Peripheral blood film; Romanowsky stain: 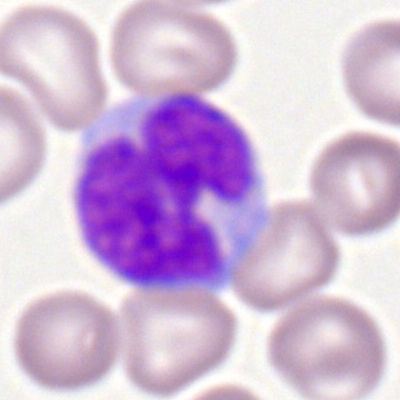

{"cell_type": "monocyte", "lineage": "myeloid"}